Bone marrow aspirate smear
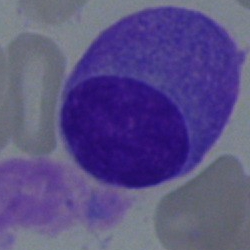

Q: What is the morphological classification of this cell?
A: This is a plasmacyte.